250×250; bone marrow smear
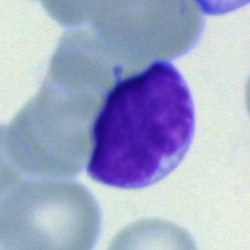
The cell is lymphocyte.